Bone marrow aspirate smear
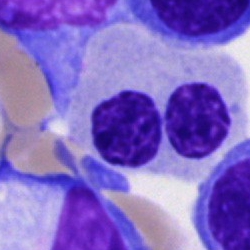 Impression → nucleated red cell.